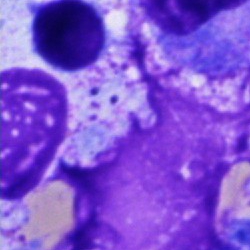
Specimen: bone marrow smear.
Morphological class: artefact.